Bone marrow aspirate smear · May-Grünwald-Giemsa/Pappenheim stain:
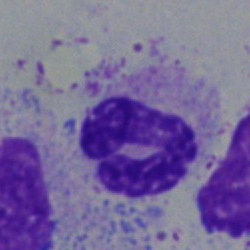

Morphology consistent with a stab cell.